Cropped around one cell · 40× objective, oil immersion · bone marrow aspirate smear — 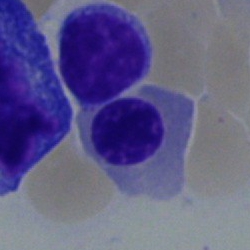 Nucleated red blood cell.